Single-cell crop · bone marrow aspirate smear — 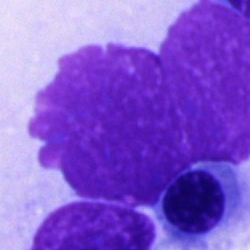
Morphology — artifact.